Bone marrow smear: 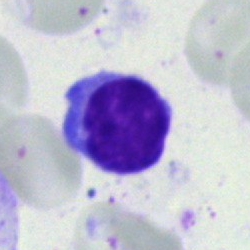
Morphological class — lymphocyte.